Peripheral blood smear: 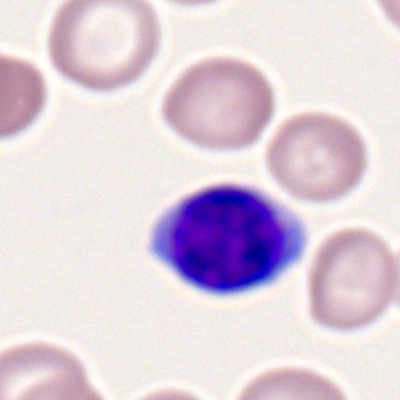 Q: Which cell type is shown here?
A: A typical lymphocyte.